Bone marrow aspirate smear.
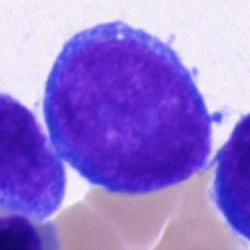
Specimen: bone marrow smear.
Morphological class: blast cell.